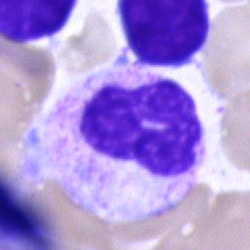{"cell_type": "segmented neutrophil"}